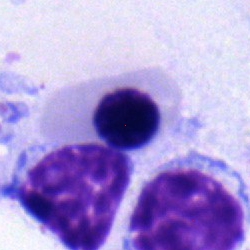 Cell type: nucleated red blood cell.